Bone marrow aspirate smear: 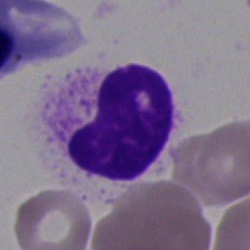

Cell type: artefact.